250×250 px; bone marrow smear
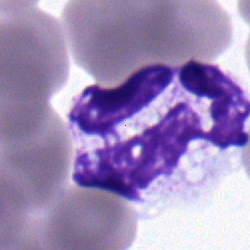

Impression → neutrophil (segmented).